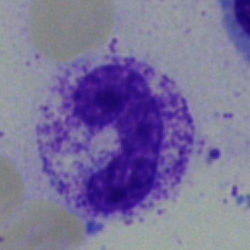 Q: Identify the cell.
A: This is a band-form neutrophil.